Bone marrow aspirate smear
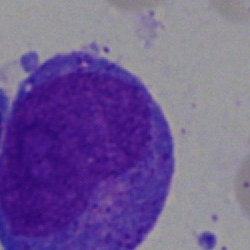
This is a promyelocyte.